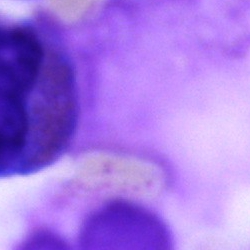
Cell: artifact.